Peripheral blood smear:
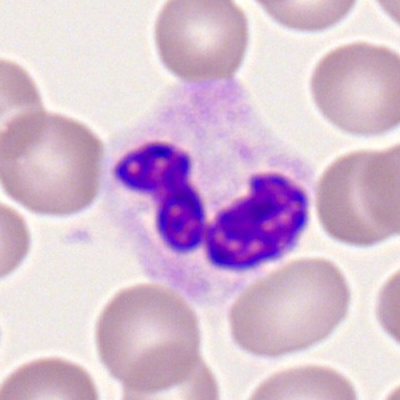
The cell shown is a polymorphonuclear neutrophil.